Pappenheim-stained · bone marrow smear · 250×250 px: 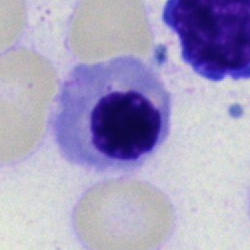A nucleated red cell.